Bone marrow aspirate smear; image size 250×250; single-cell crop.
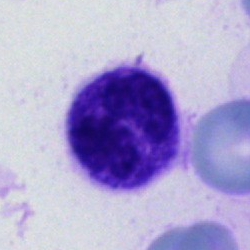Specimen: bone marrow smear.
Morphological class: polymorphonuclear neutrophil.
Lineage: myeloid.